Peripheral blood smear. Romanowsky-type stain.
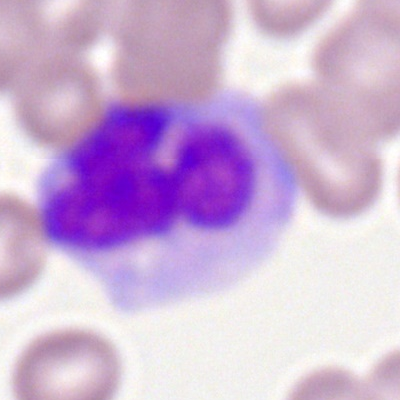

This is a monocyte.